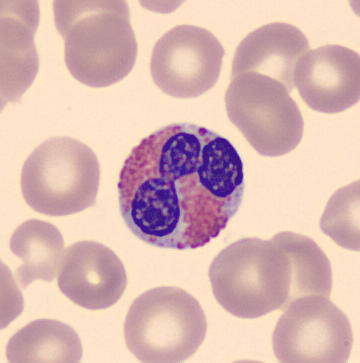

Eosinophil. Image: Peripheral blood smear.